Peripheral blood smear · 360 by 363 pixels:
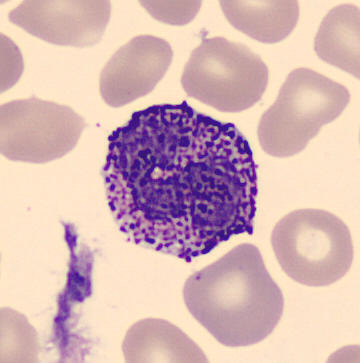Classification: basophil.